Cropped around one cell. Bone marrow smear: 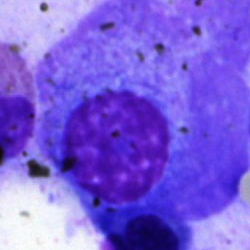
Specimen: bone marrow smear.
Cell: plasmacyte.
Lineage: lymphoid.